Bone marrow aspirate smear; brightfield, 40× oil-immersion objective
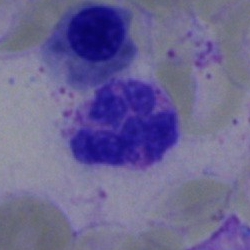
{"cell_type": "segmented neutrophil", "lineage": "myeloid"}